Image size 250×250. Bone marrow smear — 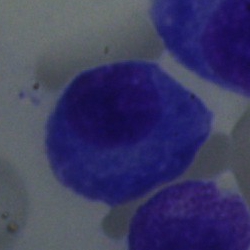Morphology consistent with a plasmacyte.